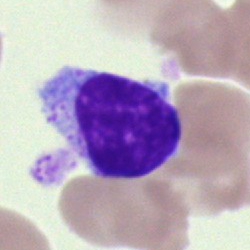 Showing a lymphocyte.